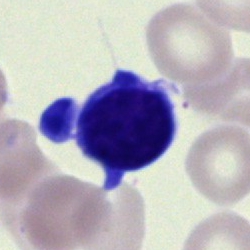

Impression — lymphocyte.